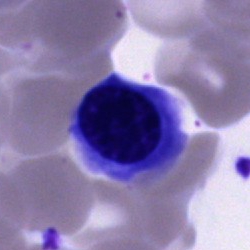 Impression — nucleated red blood cell.